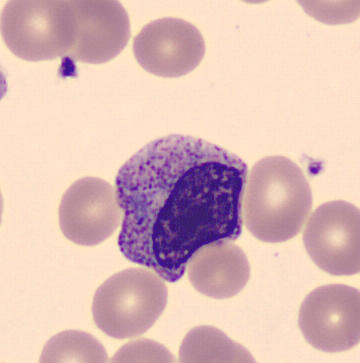

Peripheral blood film; 360×363.

Identified as a metamyelocyte.